Bone marrow smear. Field centered on one cell. Brightfield microscopy, 40× oil immersion:
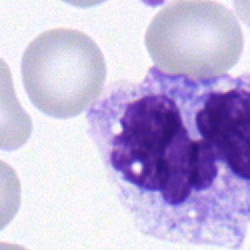Q: Identify the cell.
A: This is a neutrophil (segmented).